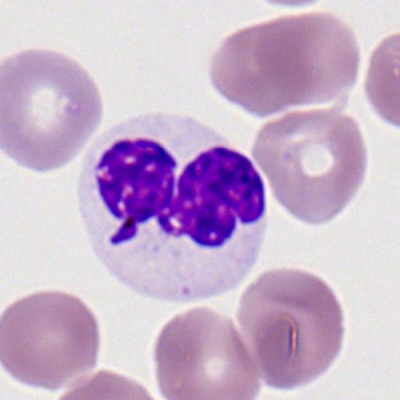The cell shown is a neutrophil (segmented).